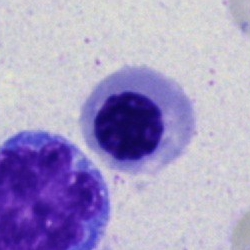 Cell at the center identified as a normoblast.